40× objective, oil immersion; field centered on one cell; bone marrow aspirate smear — 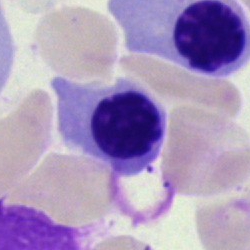 The classification is normoblast.